MGG-stained. Field centered on one cell. Bone marrow aspirate smear
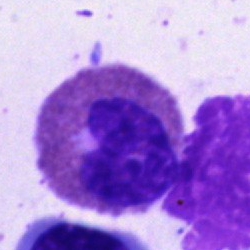 Q: Which cell type is shown here?
A: An eosinophil.